Brightfield, 40× oil-immersion objective; bone marrow aspirate smear: 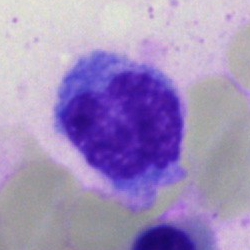
Showing a monocyte.